Bone marrow aspirate smear. Brightfield microscopy, 40× oil immersion.
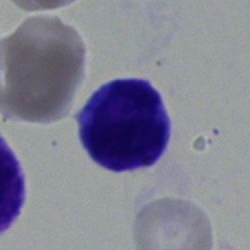
This is a lymphocyte.